Pappenheim-stained; bone marrow aspirate smear: 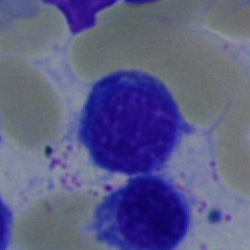 Impression → lymphocyte.